Bone marrow aspirate smear; 40× oil immersion: 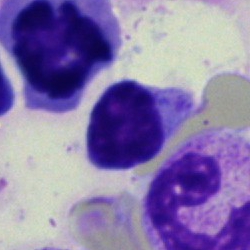 Q: What type of cell is this?
A: Lymphocyte.